250 by 250 pixels. Bone marrow smear: 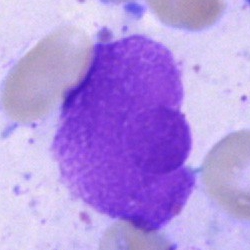 {"cell_type": "artifact"}